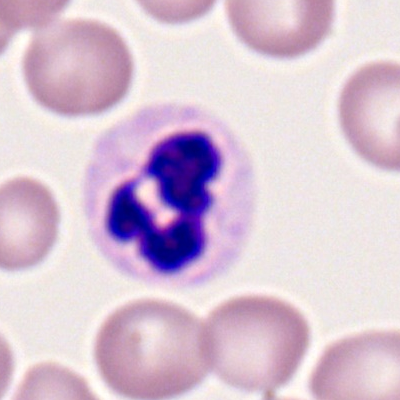Cell at the center identified as a segmented neutrophil.